Bone marrow aspirate smear; 40× oil immersion — 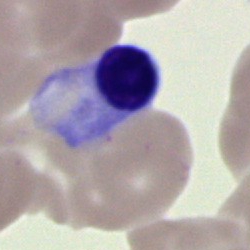
Showing an erythroblast.